Bone marrow aspirate smear:
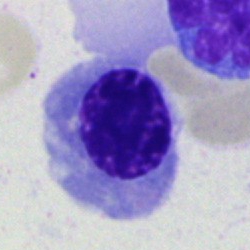

The classification is normoblast.